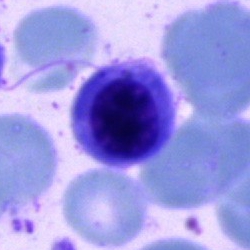 {"cell_type": "nucleated red blood cell", "lineage": "erythroid"}